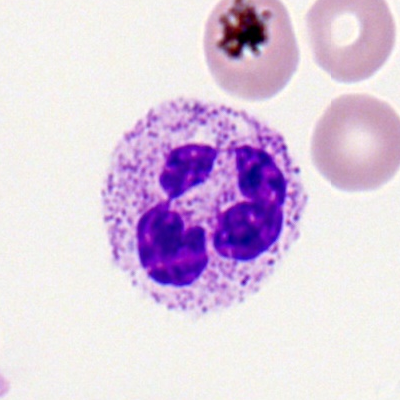A neutrophil (segmented) on a peripheral blood smear.